Single-cell crop · bone marrow aspirate smear:
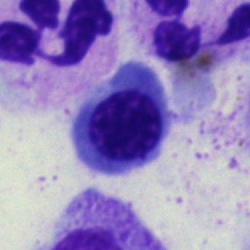
A nucleated red blood cell.